Bone marrow aspirate smear: 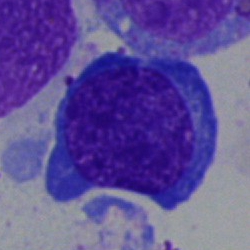This is a blast.